Bone marrow smear.
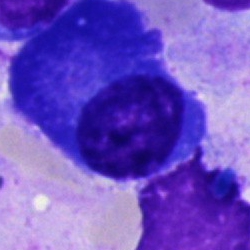

Morphology consistent with a plasma cell.